Brightfield, 100× oil-immersion objective · peripheral blood film: 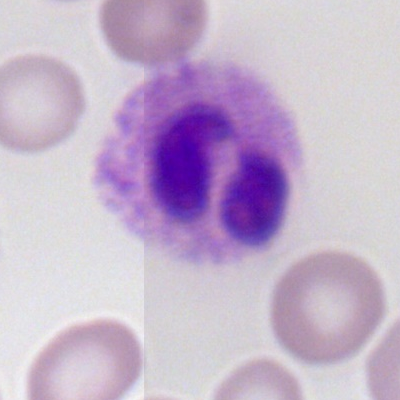Q: What type of cell is this?
A: It is a segmented neutrophil.